Bone marrow smear · 250×250.
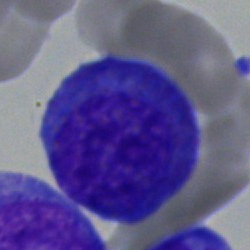 Morphology consistent with a plasma cell.